Image size 250×250 · bone marrow aspirate smear:
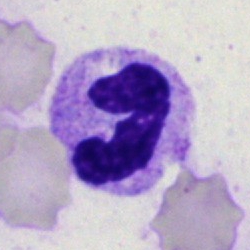
Morphology — segmented neutrophil.